Bone marrow aspirate smear · cropped around one cell:
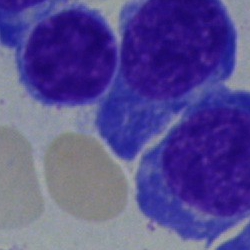

Nucleated red cell.